Bone marrow aspirate smear · Pappenheim-stained
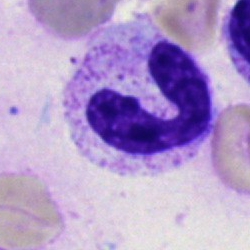

{"cell_type": "segmented neutrophil", "lineage": "myeloid"}